Bone marrow aspirate smear — 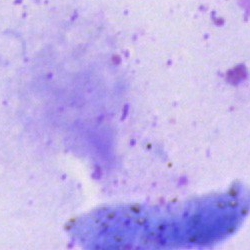
Specimen: bone marrow aspirate smear.
Morphological class: artefact.